Bone marrow smear
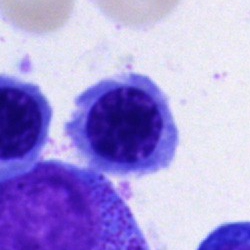 Specimen: bone marrow aspirate smear.
Cell type: normoblast.
Lineage: erythroid.